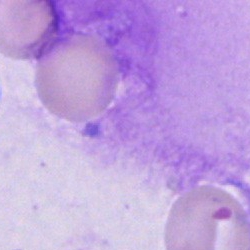 Cell type = artifact.